Bone marrow smear. Cropped around one cell.
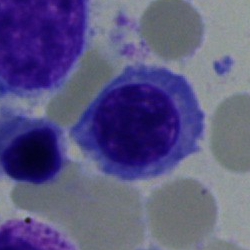

Morphology consistent with a nucleated red cell.